Bone marrow aspirate smear
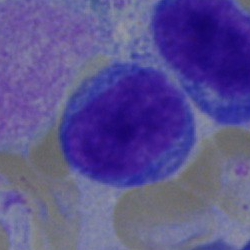

{"cell_type": "lymphocyte", "lineage": "lymphoid"}